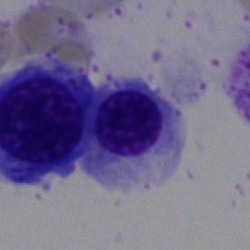This is a nucleated red cell.